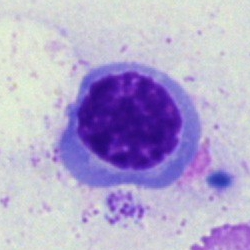Nucleated red cell.